Bone marrow aspirate smear; brightfield, 40× oil-immersion objective.
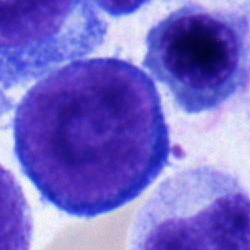

Q: What is the morphological classification of this cell?
A: It is a pronormoblast.